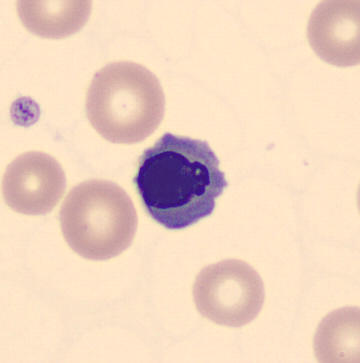Normoblast.